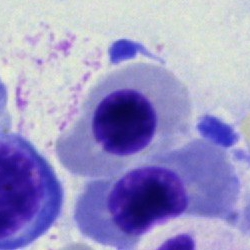

Cell at the center identified as an erythroblast.